Bone marrow smear — 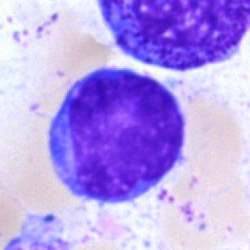

Q: Identify the cell.
A: A lymphocyte.